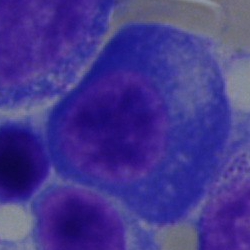 A plasmacyte.